Bone marrow aspirate smear:
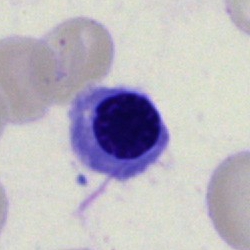

This is a nucleated red blood cell.